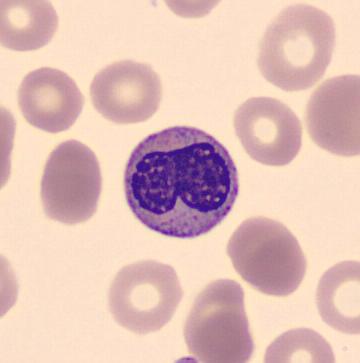

The cell is metamyelocyte.
Peripheral blood smear.